Bone marrow smear. Brightfield microscopy, 40× oil immersion:
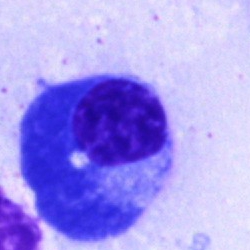

A plasma cell.